Bone marrow aspirate smear.
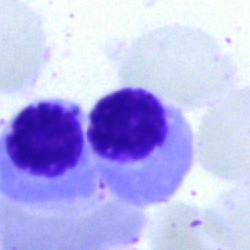

Nucleated red cell.